Peripheral blood film; brightfield, 100× oil-immersion objective
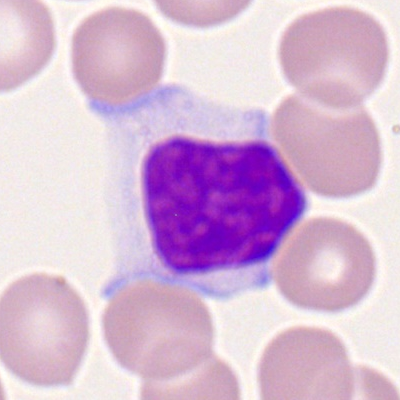
This is a typical lymphocyte.